Bone marrow smear: 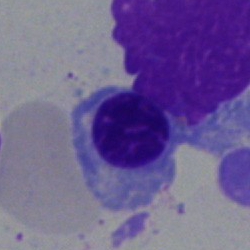The cell is normoblast.